Bone marrow smear. Pappenheim-stained
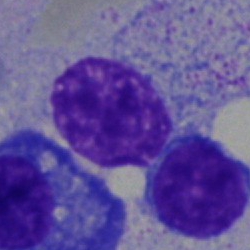 Classification: lymphocyte.